Bone marrow aspirate smear.
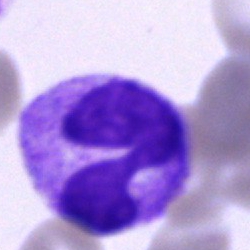

Morphological class — neutrophil (segmented).